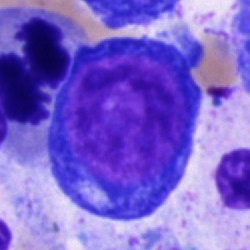 Q: What is shown here?
A: Proerythroblast.